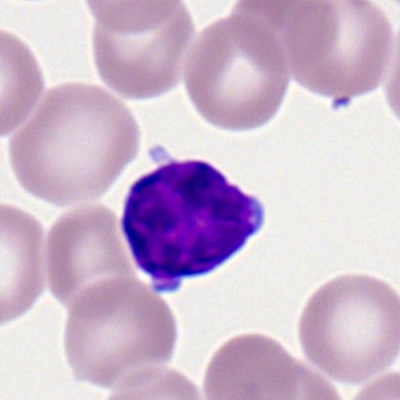 Morphological class: lymphocyte.